40× oil immersion · bone marrow aspirate smear:
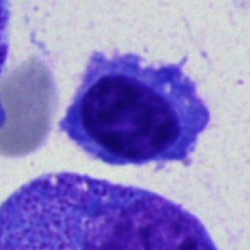

Cell type = plasmacyte.